Bone marrow aspirate smear
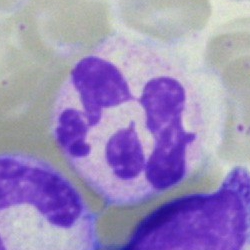 Specimen: bone marrow aspirate smear.
Morphological class: neutrophil (segmented).